May-Grünwald-Giemsa stain. Bone marrow aspirate smear — 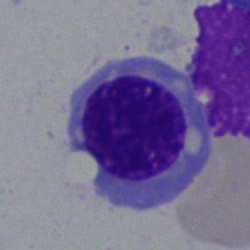

Morphology → normoblast.